Bone marrow smear — 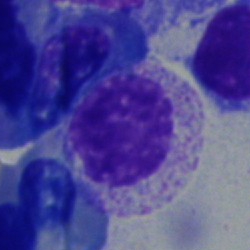 The morphological class is myelocyte.